Bone marrow aspirate smear.
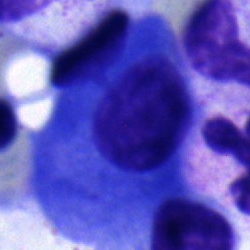 The cell shown is a plasmacyte.